Bone marrow smear — 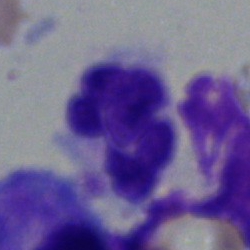Q: What is the morphological classification of this cell?
A: A neutrophil (segmented).